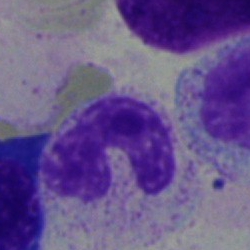
Cell type — band-form neutrophil.